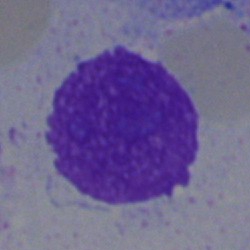
Morphology consistent with an artifact.